Single-cell crop · bone marrow smear — 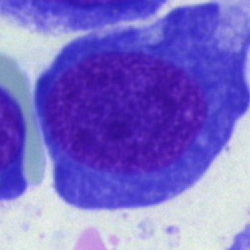 {"cell_type": "pronormoblast", "lineage": "erythroid"}